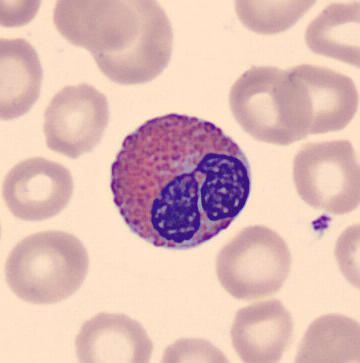Eosinophilic granulocyte.